Bone marrow aspirate smear · Pappenheim-stained:
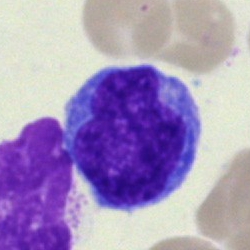Q: Which cell type is shown here?
A: This is a blast.